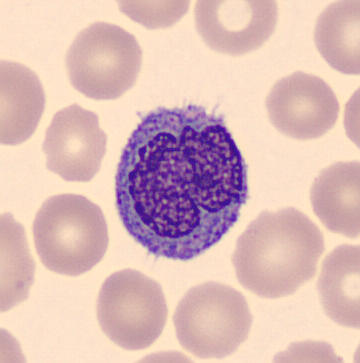
Peripheral blood film.
Impression → monocyte.